100× objective, oil immersion; peripheral blood film:
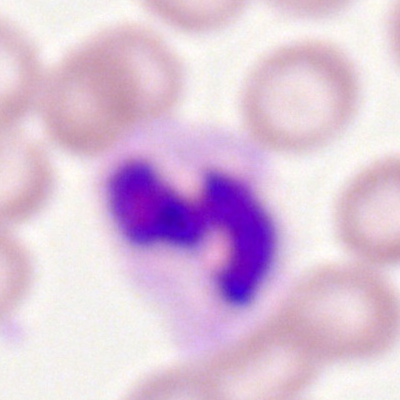

Q: Identify the cell.
A: A neutrophil (segmented).